Bone marrow smear
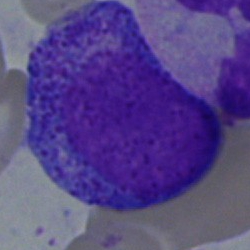
This is a promyelocyte.